Cell of interest centered in the field. 400×400 px. Peripheral blood film — 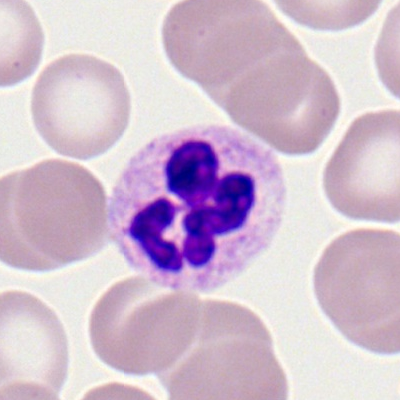
Impression — polymorphonuclear neutrophil.